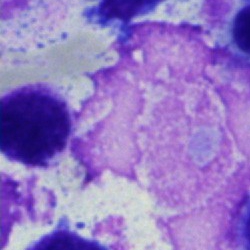Q: What is shown here?
A: An artefact.